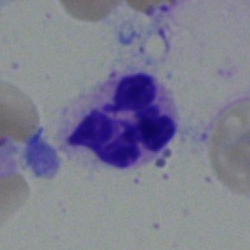

Cell: segmented neutrophil.